Peripheral blood smear · single-cell crop: 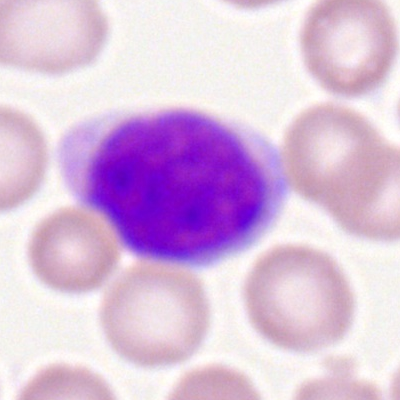

Cell type = myeloid blast.